Bone marrow aspirate smear. May-Grünwald-Giemsa stain: 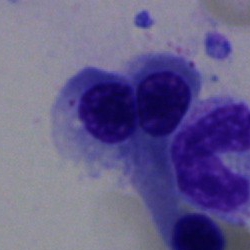
Cell at the center identified as an erythroblast.